Pappenheim-stained · bone marrow smear:
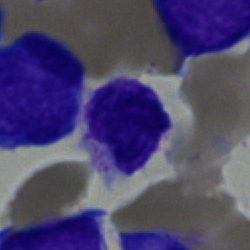 A lymphocyte.